Bone marrow smear. Single-cell crop. Image size 250×250.
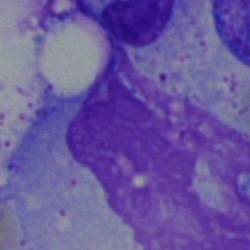Showing an artifact.